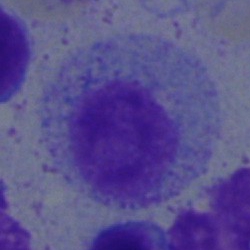

Impression — myelocyte.